Bone marrow aspirate smear — 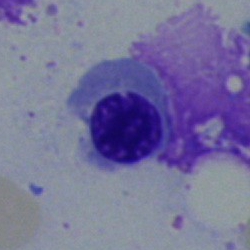 The classification is normoblast.